Bone marrow aspirate smear; May-Grünwald-Giemsa stain: 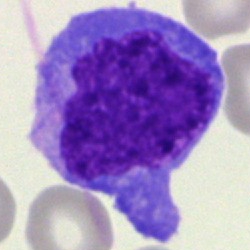Q: What type of cell is this?
A: Blast.